Bone marrow smear
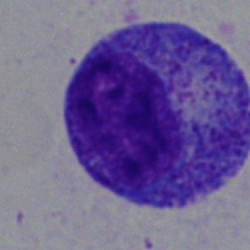 The cell shown is a progranulocyte.